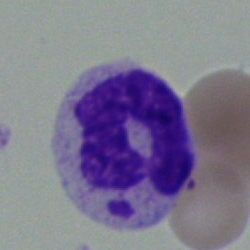 The cell is band-form neutrophil.